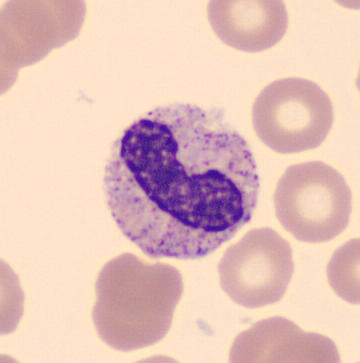The cell shown is a band-form neutrophil.

Peripheral blood smear.